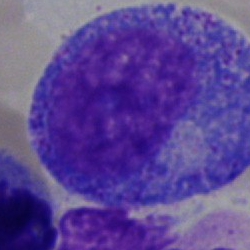 Specimen: bone marrow aspirate smear.
Cell type: progranulocyte.
Lineage: myeloid.